Cell of interest centered in the field; bone marrow smear: 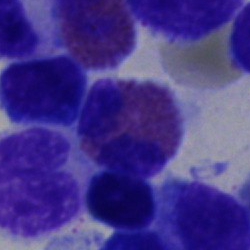Classification: eosinophil.